Bone marrow smear: 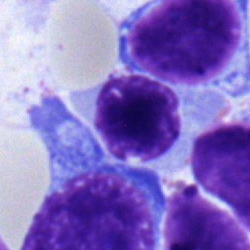Specimen: bone marrow smear.
Cell: nucleated red blood cell.
Lineage: erythroid.